Bone marrow aspirate smear. Brightfield microscopy, 40× oil immersion
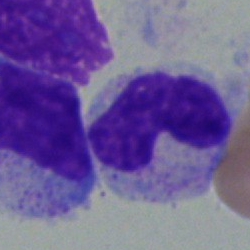 The cell shown is a band neutrophil.